250×250 px; brightfield microscopy, 40× oil immersion; bone marrow smear — 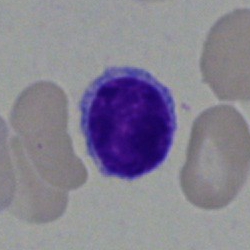
Cell at the center identified as a lymphocyte.